Bone marrow aspirate smear; Pappenheim-stained:
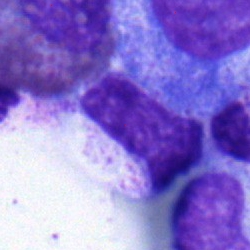This is a metamyelocyte.